Bone marrow smear; 250 by 250 pixels — 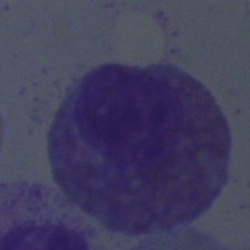The cell shown is an eosinophilic granulocyte.